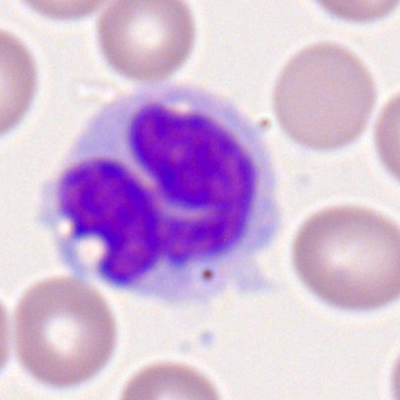

Specimen: peripheral blood film.
Cell: monocyte.
Lineage: myeloid.